Bone marrow smear
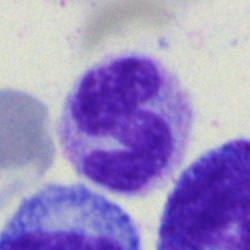Specimen: bone marrow aspirate smear.
Cell type: monocyte.
Lineage: myeloid.